Bone marrow smear — 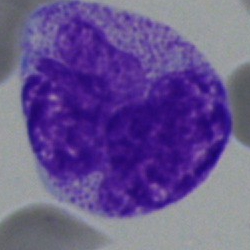
The cell shown is a monocyte.